Bone marrow smear. Cell of interest centered in the field.
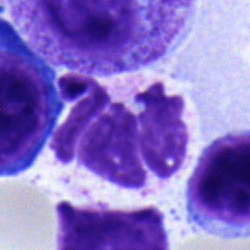Classification — segmented neutrophil.